250 by 250 pixels. Bone marrow aspirate smear:
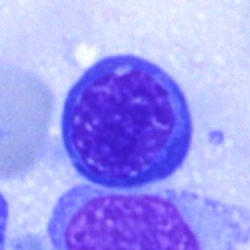
Cell — erythroblast.